Bone marrow aspirate smear: 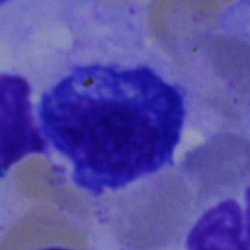 Specimen: bone marrow aspirate smear.
Classification: plasma cell.